40× oil immersion · bone marrow aspirate smear
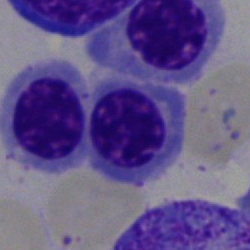

Specimen: bone marrow aspirate smear.
Morphological class: erythroblast.